Bone marrow aspirate smear.
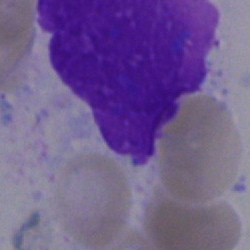Specimen: bone marrow aspirate smear.
Morphological class: artifact.